Bone marrow smear; field centered on one cell; 40× oil immersion — 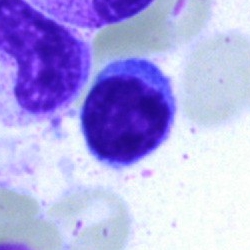 {"cell_type": "lymphocyte", "lineage": "lymphoid"}